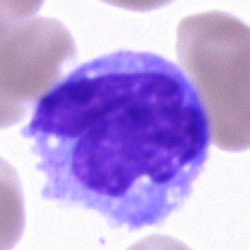
A monocyte.